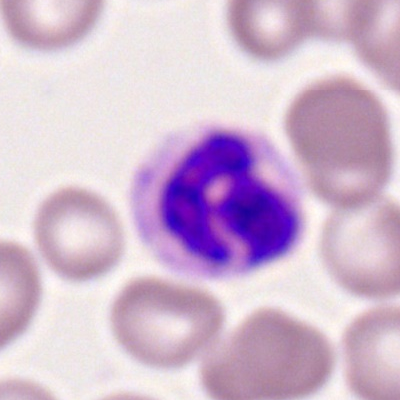 The classification is neutrophil (segmented).